Bone marrow smear; 250×250.
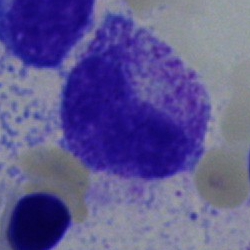
The morphological class is metamyelocyte.